Bone marrow smear · cropped around one cell · May-Grünwald-Giemsa/Pappenheim stain.
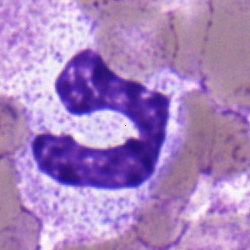The cell shown is a neutrophil (segmented).